Cell of interest centered in the field; bone marrow smear
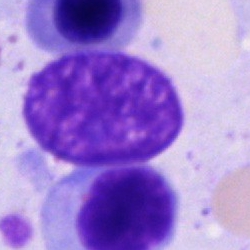Artefact.